Bone marrow smear; cell of interest centered in the field:
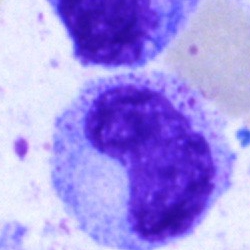
Cell at the center identified as a metamyelocyte.